Bone marrow aspirate smear
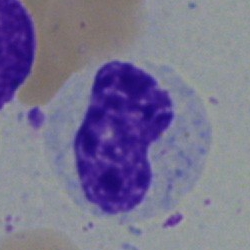

Classification = metamyelocyte.